Bone marrow smear
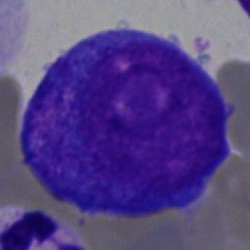
{"cell_type": "promyelocyte", "lineage": "myeloid"}